Bone marrow aspirate smear: 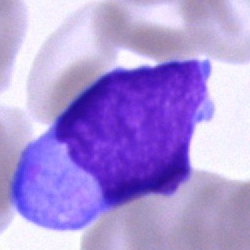Showing a blast cell.